Bone marrow smear · 40× objective, oil immersion · May-Grünwald-Giemsa/Pappenheim stain
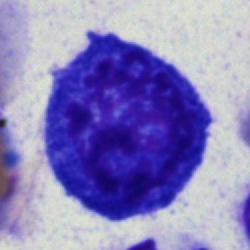Morphological class — nucleated red blood cell.